Bone marrow aspirate smear: 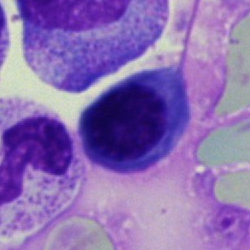
The cell is nucleated red blood cell.